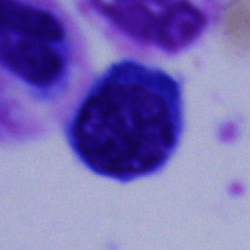{"cell_type": "artifact"}